400 by 400 pixels · cell of interest centered in the field · peripheral blood smear — 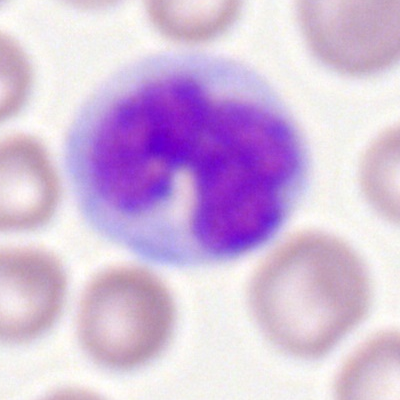

{"cell_type": "monocyte", "lineage": "myeloid"}